Bone marrow smear:
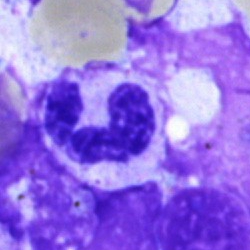
{"cell_type": "polymorphonuclear neutrophil"}